Bone marrow smear: 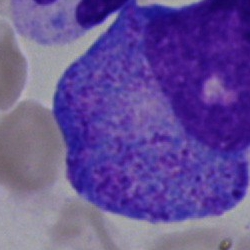Q: Which cell type is shown here?
A: It is a promyelocyte.